Cropped around one cell · bone marrow aspirate smear · 250 by 250 pixels.
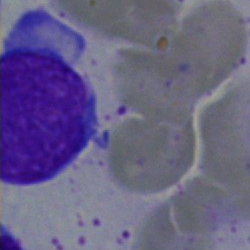
This is a blast cell.